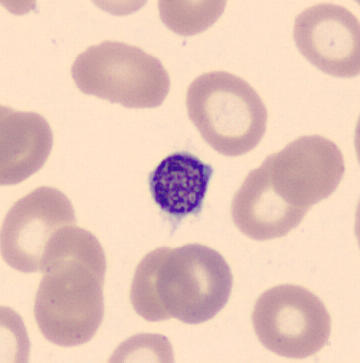 Peripheral blood smear showing a platelet.